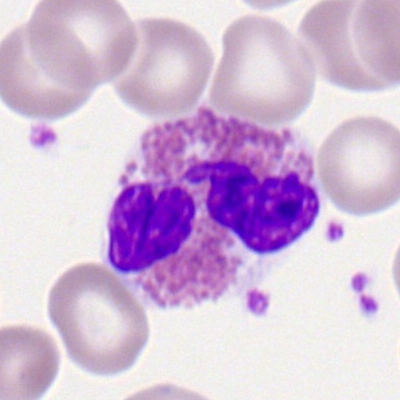
An eosinophil on a peripheral blood smear.